Bone marrow smear:
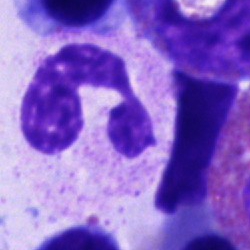
Morphology consistent with a polymorphonuclear neutrophil.